Bone marrow aspirate smear:
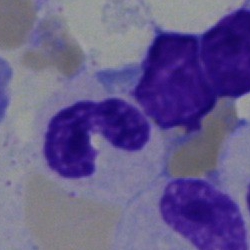
Impression — polymorphonuclear neutrophil.